250×250 px; bone marrow aspirate smear
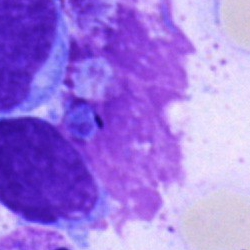 Cell: artifact.